Cropped around one cell · bone marrow smear — 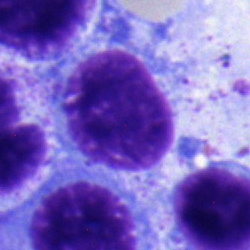

Q: What cell is this?
A: This is a lymphocyte.